40× objective, oil immersion; bone marrow aspirate smear: 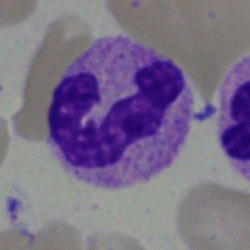Q: What cell is this?
A: A band neutrophil.